Bone marrow smear
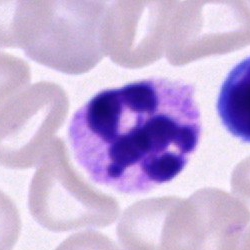 Specimen: bone marrow smear.
Morphological class: segmented neutrophil.
Lineage: myeloid.